Bone marrow smear.
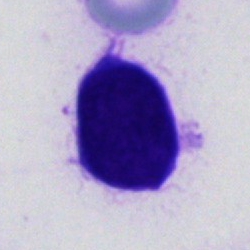

Q: What is shown here?
A: This is an unidentifiable cell.